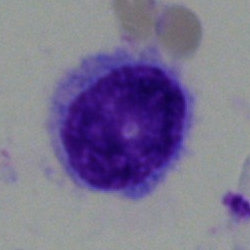
This is a hairy cell.